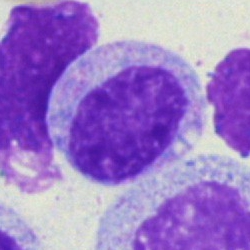 Bone marrow smear showing a myelocyte.